Bone marrow aspirate smear
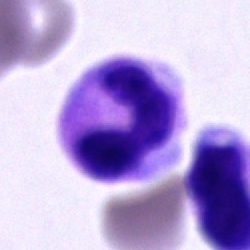
Cell = neutrophil (segmented).